Brightfield microscopy, 40× oil immersion; bone marrow aspirate smear
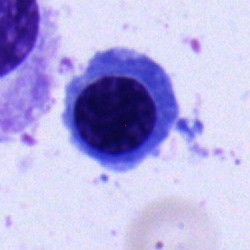

Showing a normoblast.